Bone marrow aspirate smear.
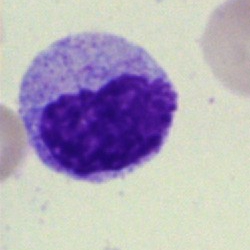

Q: What is the morphological classification of this cell?
A: A metamyelocyte.